Bone marrow aspirate smear.
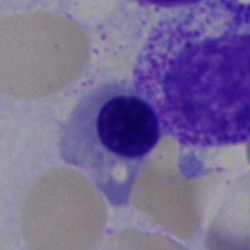
The cell shown is an erythroblast.